Cropped around one cell; bone marrow aspirate smear: 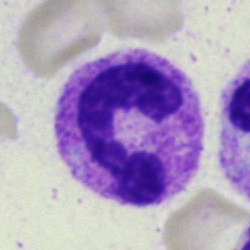Cell at the center identified as a polymorphonuclear neutrophil.